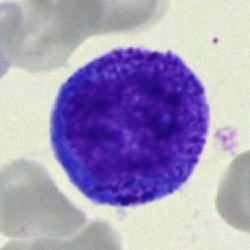

Morphology consistent with a promyelocyte.